Bone marrow smear.
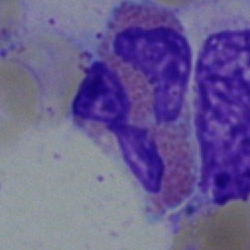
Specimen: bone marrow aspirate smear.
Classification: eosinophilic granulocyte.